250×250; brightfield, 40× oil-immersion objective; bone marrow smear: 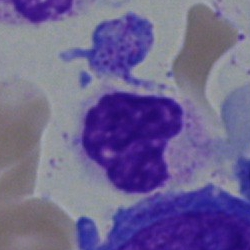Morphology consistent with a neutrophil (segmented).